Bone marrow aspirate smear:
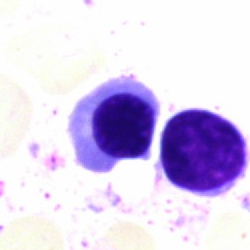

Impression → nucleated red cell.